Bone marrow aspirate smear
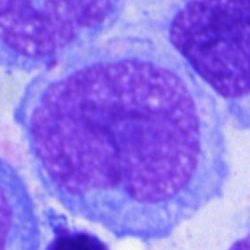
This is a blast cell.